Field centered on one cell · bone marrow smear: 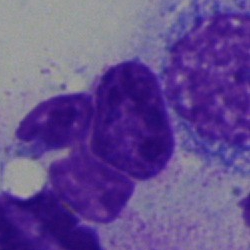Artefact.